Brightfield microscopy, 40× oil immersion; bone marrow smear; cropped around one cell — 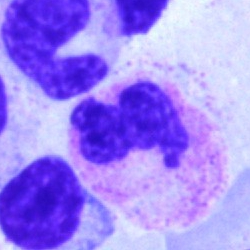
The cell type is polymorphonuclear neutrophil.